May-Grünwald-Giemsa/Pappenheim stain; single-cell crop; bone marrow aspirate smear: 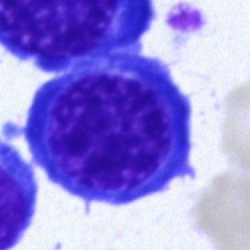The cell type is nucleated red blood cell.